Cell of interest centered in the field. Bone marrow aspirate smear
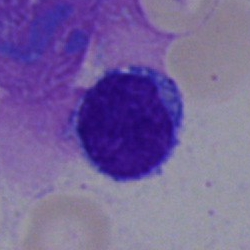Q: What cell is this?
A: A lymphocyte.